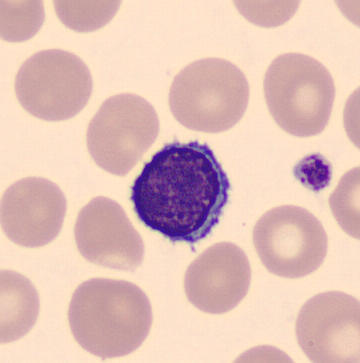 Cell type — lymphocyte.

Peripheral blood smear.